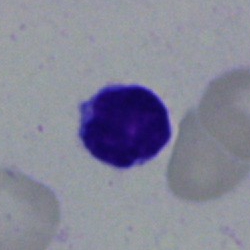

Bone marrow smear showing a lymphocyte.